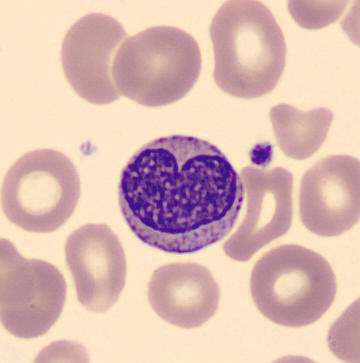
Specimen: peripheral blood film.
Classification: metamyelocyte.
Lineage: myeloid.